Bone marrow smear:
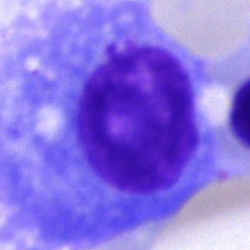 Showing a plasma cell.